Bone marrow smear:
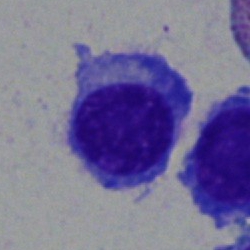

Morphology consistent with a plasma cell.